Bone marrow smear; field centered on one cell; 250×250: 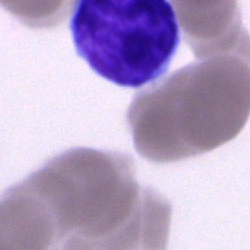

Specimen: bone marrow smear.
Morphological class: lymphocyte.
Lineage: lymphoid.